Bone marrow smear:
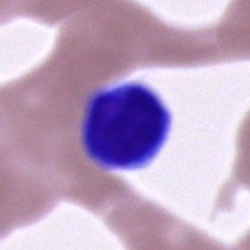

An unidentifiable cell.